Bone marrow smear
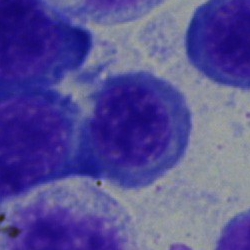 Showing a nucleated red cell.